Bone marrow aspirate smear — 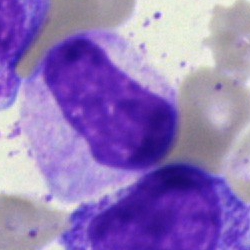
Q: What is the morphological classification of this cell?
A: A metamyelocyte.